Bone marrow aspirate smear:
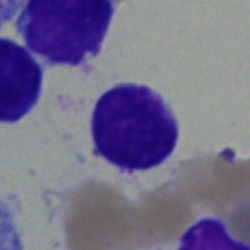

Lymphocyte.